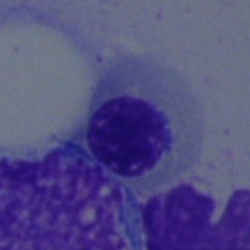

A nucleated red cell.